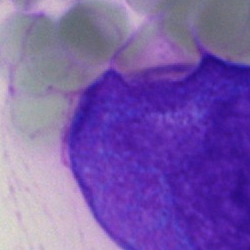
Q: What is the morphological classification of this cell?
A: A progranulocyte.